Brightfield microscopy, 40× oil immersion. Bone marrow smear — 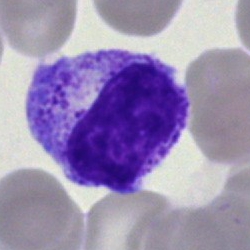

{"cell_type": "myelocyte"}